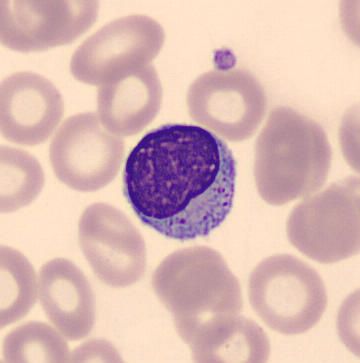
A lymphocyte.